MGG-stained · bone marrow smear · brightfield, 40× oil-immersion objective.
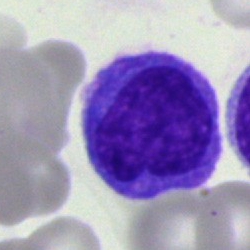

Morphology consistent with a monocyte.